Bone marrow aspirate smear.
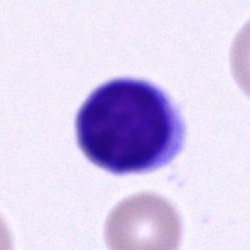 Q: Identify the cell.
A: It is a lymphocyte.